Bone marrow aspirate smear:
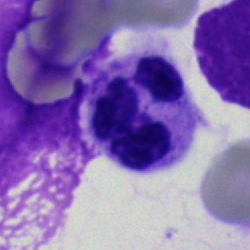 The cell is neutrophil (segmented).